Cell of interest centered in the field. Bone marrow aspirate smear:
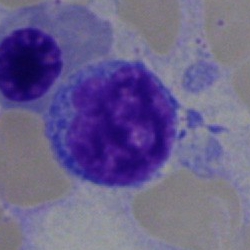Impression → lymphocyte.